Bone marrow smear — 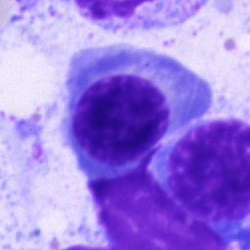
Morphology → erythroblast.